Bone marrow smear:
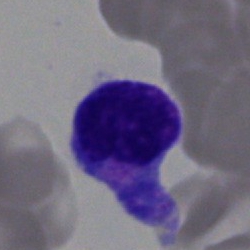A lymphocyte.